Bone marrow smear; cell of interest centered in the field
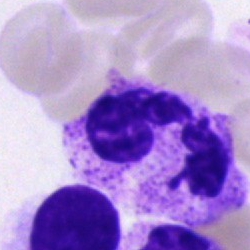A segmented neutrophil.